Cell of interest centered in the field. Bone marrow smear: 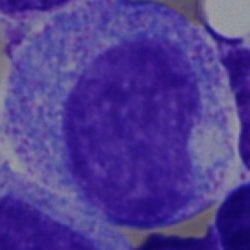
Morphology → progranulocyte.